Bone marrow smear.
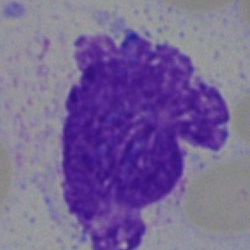
Morphology — artifact.